Bone marrow smear
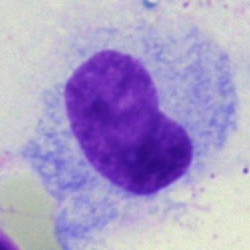
This is a hairy cell.